Peripheral blood smear:
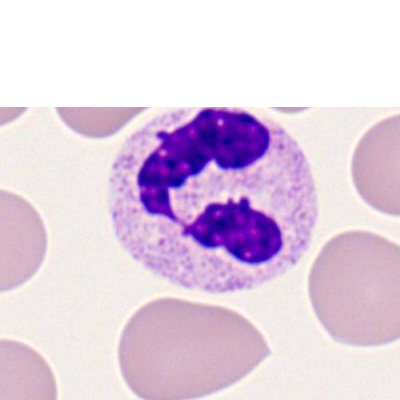

The morphological class is segmented neutrophil.